Cell of interest centered in the field. Bone marrow aspirate smear. Pappenheim-stained: 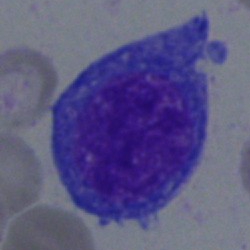
Morphology → blast.